Bone marrow smear · image size 250×250.
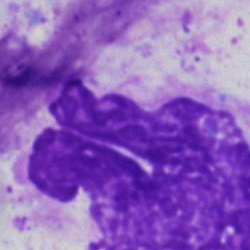 Classification — artifact.